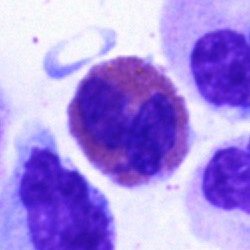Morphological class — eosinophil.